Brightfield, 40× oil-immersion objective · bone marrow aspirate smear · field centered on one cell:
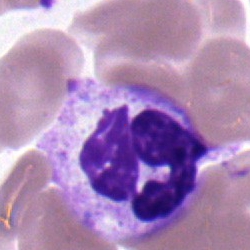

Cell: neutrophil (segmented).